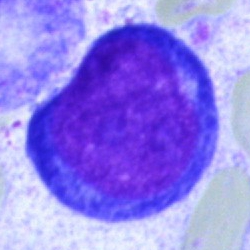Single-cell crop from a bone marrow smear: pronormoblast.